May-Grünwald-Giemsa stain. Bone marrow smear. 250 by 250 pixels.
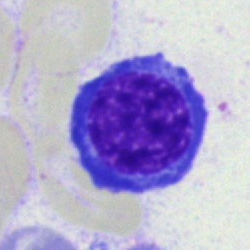Morphology — normoblast.